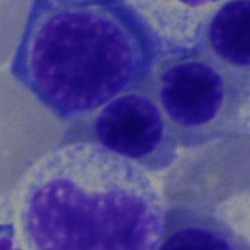
Cell at the center identified as a normoblast.